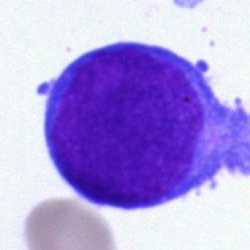
Specimen: bone marrow smear.
Classification: blast.